Bone marrow smear. Cropped around one cell.
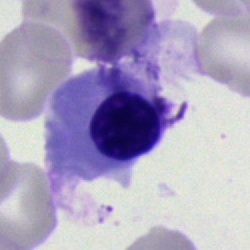

The cell type is normoblast.